Bone marrow smear:
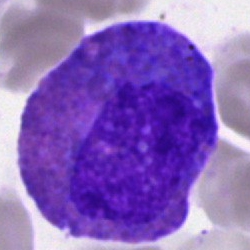
Morphology consistent with an eosinophilic granulocyte.